Image size 250×250. Bone marrow aspirate smear:
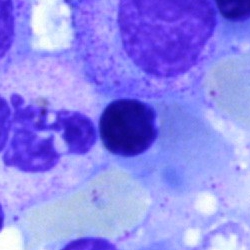 Morphological class — nucleated red cell.